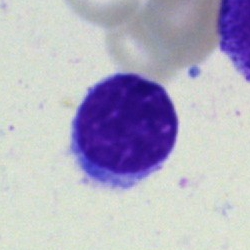Cell: lymphocyte.